Brightfield, 40× oil-immersion objective; bone marrow smear; cell of interest centered in the field:
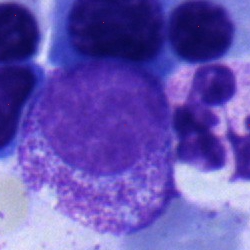 Specimen: bone marrow aspirate smear.
Classification: myelocyte.